Bone marrow smear. 250 by 250 pixels:
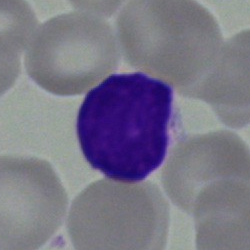
Cell at the center identified as a lymphocyte.